Bone marrow smear
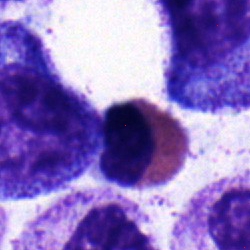

Q: What is shown here?
A: An eosinophilic granulocyte.